100× oil immersion; Romanowsky-stained; peripheral blood smear.
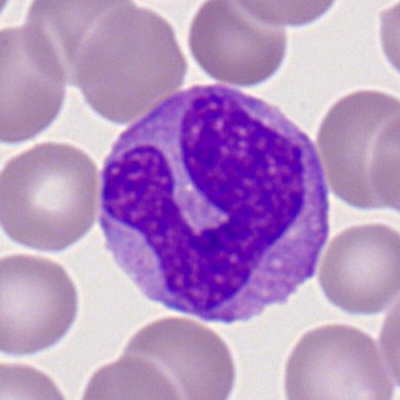

Cell at the center identified as a monocyte.